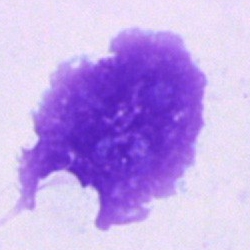

Q: What is shown here?
A: An artefact.